Bone marrow aspirate smear; 40× objective, oil immersion — 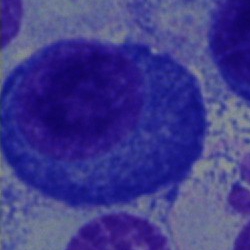

Showing a plasmacyte.